250×250 · bone marrow aspirate smear · single-cell crop: 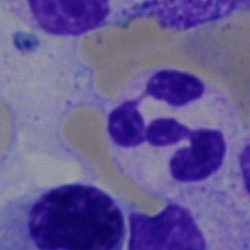
Morphology consistent with a neutrophil (segmented).